400×400 · peripheral blood film
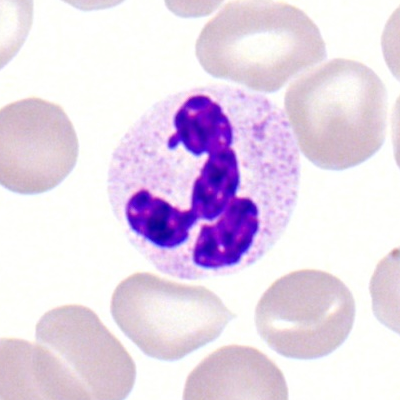

Q: What cell is this?
A: A polymorphonuclear neutrophil.